Bone marrow smear · Pappenheim-stained · brightfield, 40× oil-immersion objective:
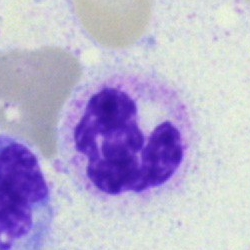
Morphological class: neutrophil (segmented).